40× objective, oil immersion. Bone marrow aspirate smear:
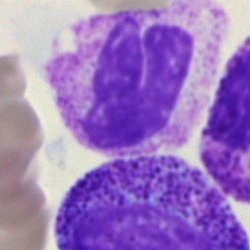

Morphology — stab cell.